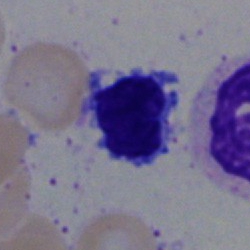This is a lymphocyte.